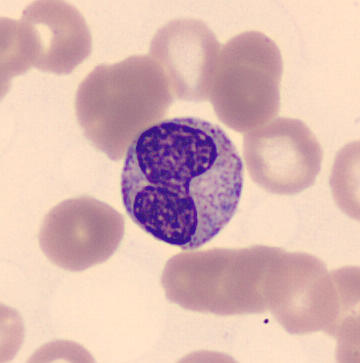 Preparation: Peripheral blood film.
{"cell_type": "metamyelocyte", "lineage": "myeloid"}